Bone marrow smear; image size 250×250:
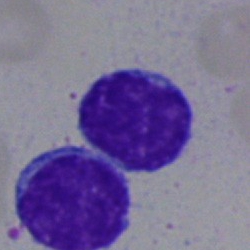

{"cell_type": "lymphocyte", "lineage": "lymphoid"}